250×250; bone marrow aspirate smear — 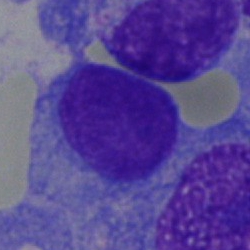

The cell is plasmacyte.